Field centered on one cell. Bone marrow smear. Image size 250×250 — 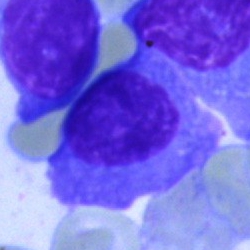 The cell is plasma cell.